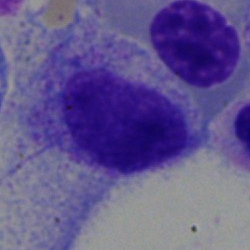
Cell: myelocyte.